Bone marrow aspirate smear. May-Grünwald-Giemsa/Pappenheim stain.
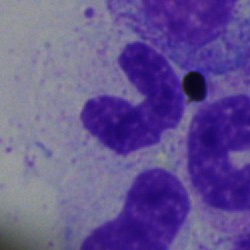

Morphological class: polymorphonuclear neutrophil.